May-Grünwald-Giemsa-stained · peripheral blood smear · CellaVision DM96:
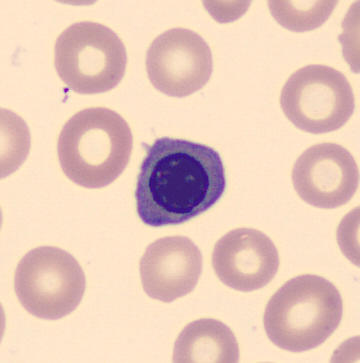

Showing a nucleated red cell.